Bone marrow smear: 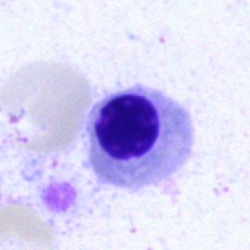
The cell shown is an erythroblast.